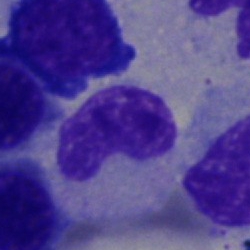

Morphological class = stab cell.